Peripheral blood film.
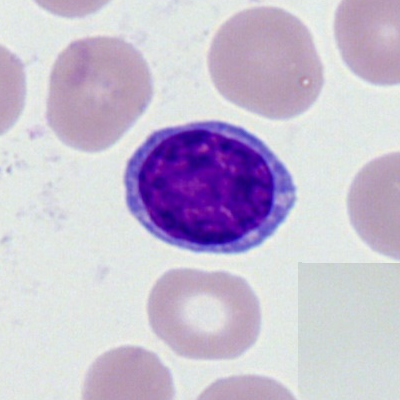This is a lymphocyte.